Bone marrow aspirate smear: 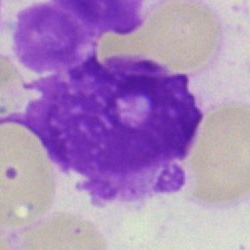 Morphological class — artifact.